Bone marrow aspirate smear — 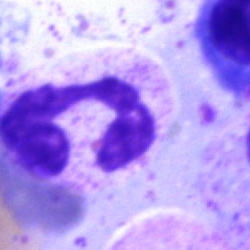 Polymorphonuclear neutrophil.